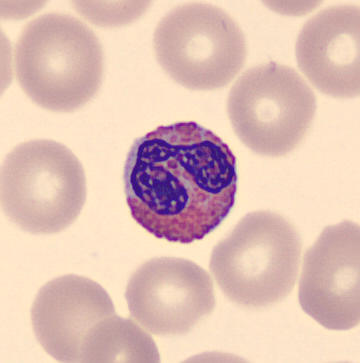 This is an eosinophil.
Acquisition: Peripheral blood smear.